Bone marrow aspirate smear — 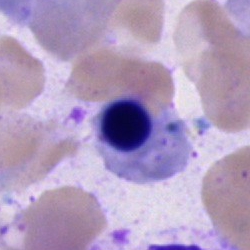 This is a normoblast.